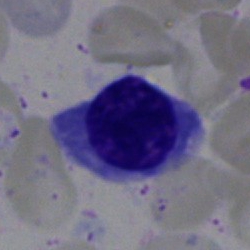
Q: Identify the cell.
A: Normoblast.